Bone marrow smear; 40× oil immersion; field centered on one cell — 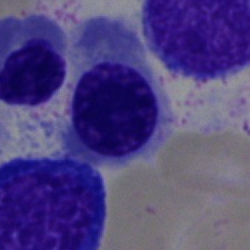
Morphology → nucleated red blood cell.